Bone marrow smear:
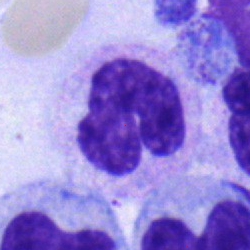 This is a stab cell.